Peripheral blood smear: 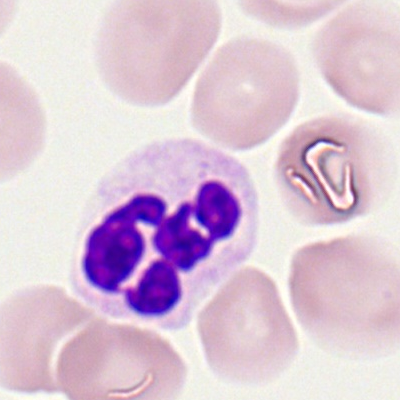
Q: Identify the cell.
A: This is a polymorphonuclear neutrophil.